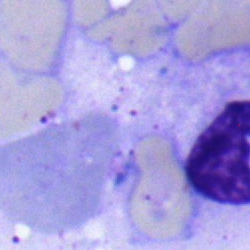 Morphological class — polymorphonuclear neutrophil.